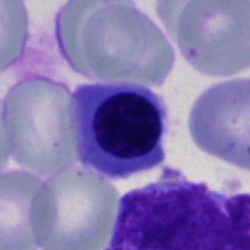

Impression → nucleated red blood cell.